Peripheral blood smear:
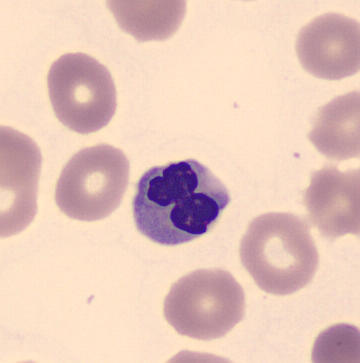The cell is nucleated red blood cell.